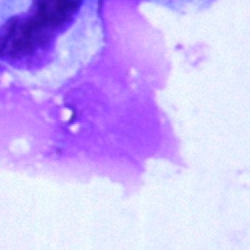
Q: What is shown here?
A: Artifact.